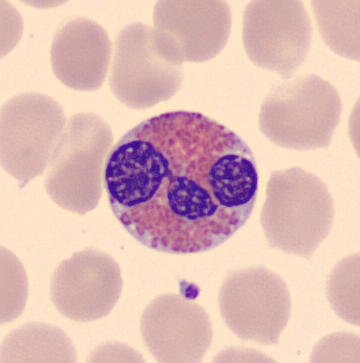

Peripheral blood smear; CellaVision DM96; cropped around one cell.
Classification — eosinophil.